Bone marrow aspirate smear; brightfield microscopy, 40× oil immersion
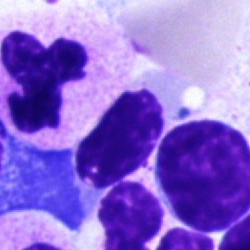 Artifact.